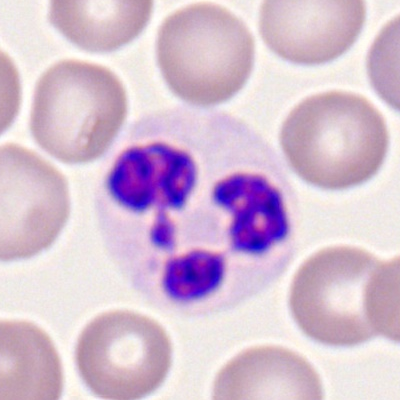The cell shown is a neutrophil (segmented).